Cropped around one cell. Bone marrow smear
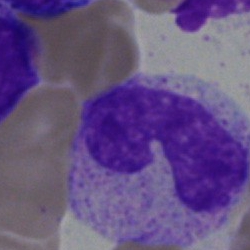Band neutrophil.